Bone marrow aspirate smear
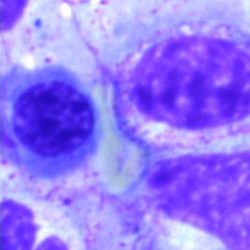 Specimen: bone marrow smear.
Cell: erythroblast.
Lineage: erythroid.